Bone marrow smear — 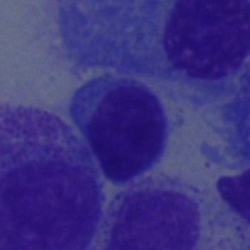Cell at the center identified as a lymphocyte.